Bone marrow aspirate smear: 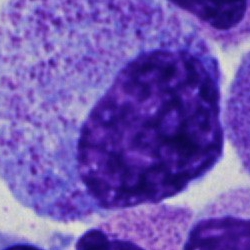
Showing a promyelocyte.